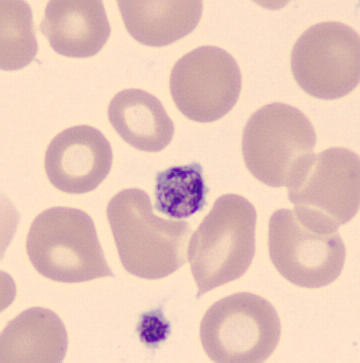 Q: What is this?
A: A platelet (thrombocyte).